Bone marrow smear — 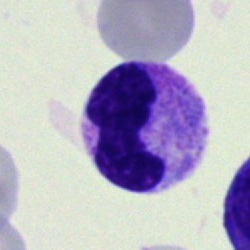This is a band-form neutrophil.